Bone marrow smear; 250×250 px.
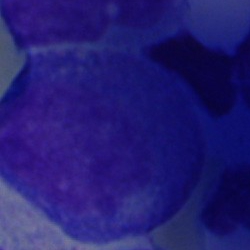 Specimen: bone marrow aspirate smear.
Cell: artefact.